Peripheral blood smear
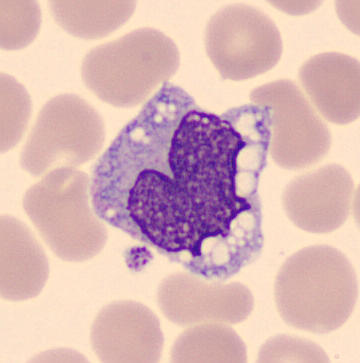Specimen: peripheral blood film.
Classification: monocyte.
Lineage: myeloid.